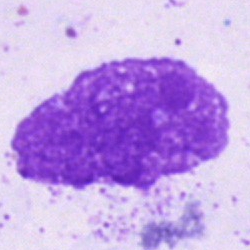Classification: artefact.